Peripheral blood smear
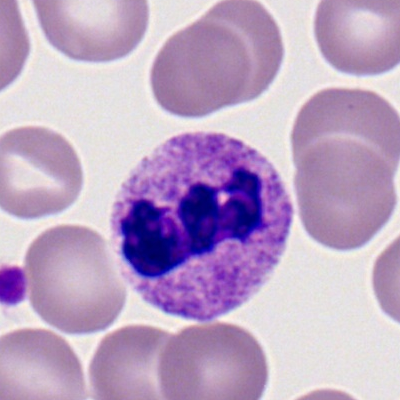

Q: What type of cell is this?
A: It is a segmented neutrophil.